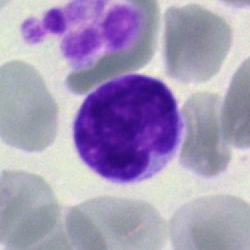 {"cell_type": "lymphocyte", "lineage": "lymphoid"}